Bone marrow aspirate smear: 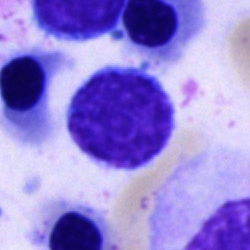Specimen: bone marrow smear.
Classification: lymphocyte.